Pappenheim-stained. Cropped around one cell. Bone marrow smear:
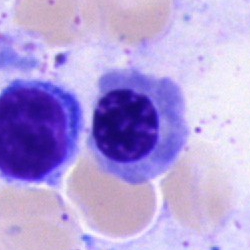

The cell shown is an erythroblast.